Bone marrow smear
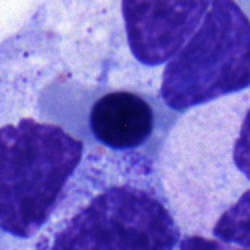A nucleated red blood cell.